Bone marrow aspirate smear — 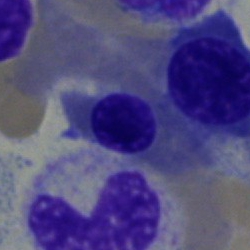
The cell type is erythroblast.